Bone marrow smear: 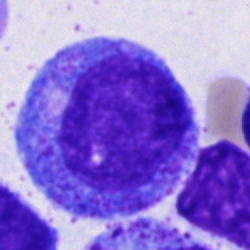

This is a promyelocyte.